Bone marrow smear: 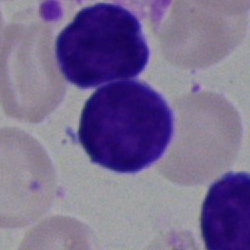
A lymphocyte.